Bone marrow smear — 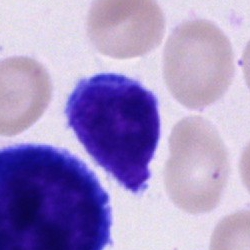Classification: lymphocyte.